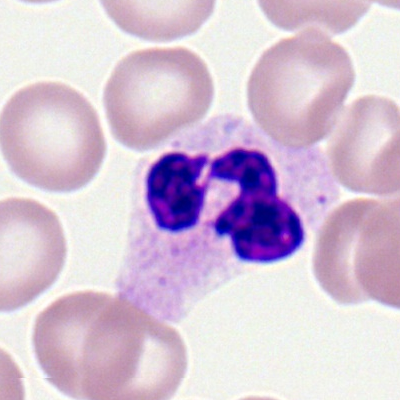

Q: What type of cell is this?
A: It is a polymorphonuclear neutrophil.